Bone marrow aspirate smear: 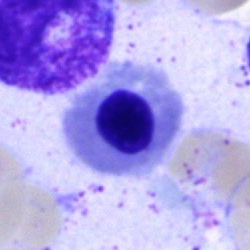
Nucleated red cell.